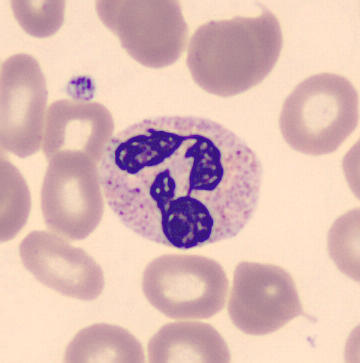
{"cell_type": "neutrophil (segmented)"}